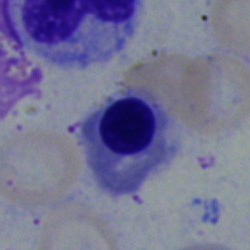A myelocyte.